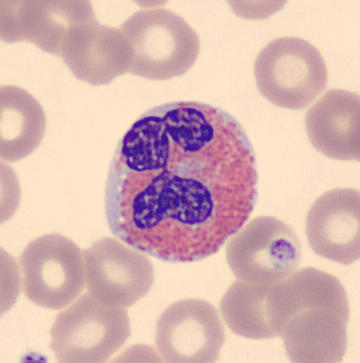 The morphological class is eosinophilic granulocyte.